Bone marrow aspirate smear
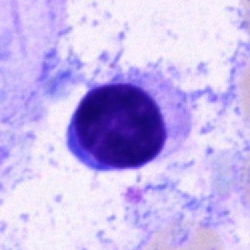

Specimen: bone marrow smear.
Cell type: lymphocyte.